Bone marrow smear:
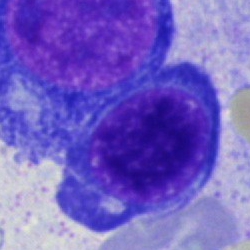{"cell_type": "nucleated red blood cell", "lineage": "erythroid"}